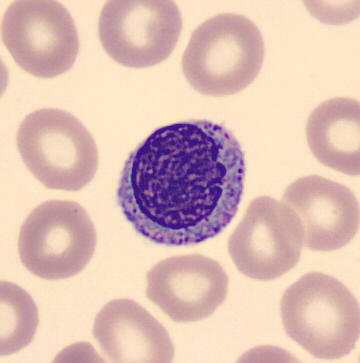

Peripheral blood smear.
Cell at the center identified as a monocyte.